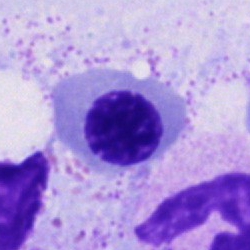 Showing a blast.